Image size 250×250; bone marrow aspirate smear — 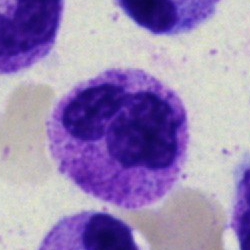

Impression → segmented neutrophil.